Bone marrow smear. Single-cell crop:
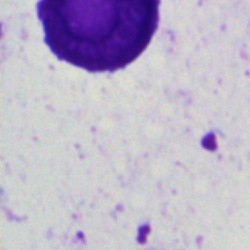 An artifact.